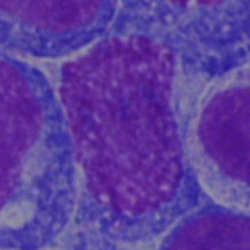Morphology consistent with a blast.